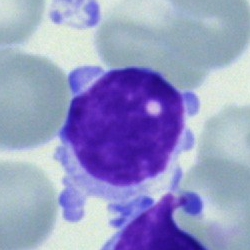 Specimen: bone marrow smear.
Cell: lymphocyte.